Cell of interest centered in the field. May-Grünwald-Giemsa/Pappenheim stain. Bone marrow smear:
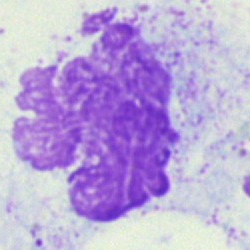 Morphology — artifact.